Bone marrow aspirate smear — 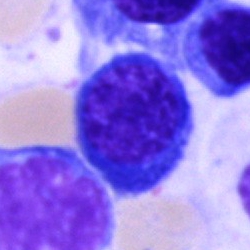 Nucleated red blood cell.